Peripheral blood smear:
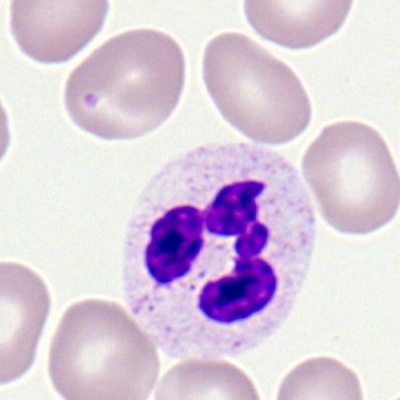
Specimen: peripheral blood smear.
Cell type: polymorphonuclear neutrophil.